Bone marrow smear · cropped around one cell
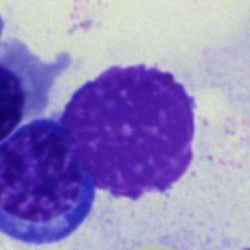 Showing an artefact.